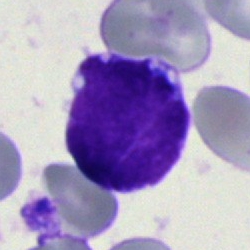 Cell type: blast.